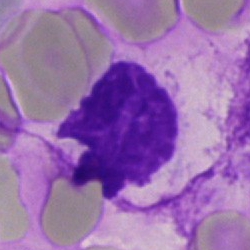
Morphology — artefact.